Image size 250×250; bone marrow smear: 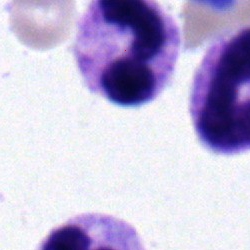

Polymorphonuclear neutrophil.